Peripheral blood film
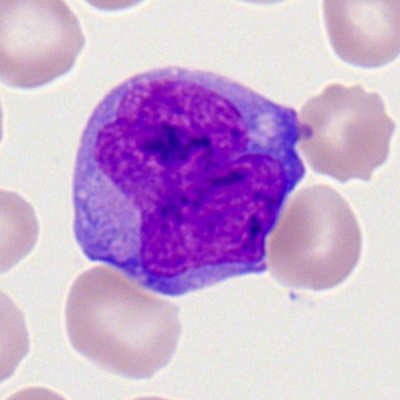

Classification = myeloblast.